Field centered on one cell; image size 250×250; bone marrow smear: 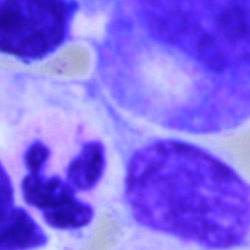
A polymorphonuclear neutrophil.